Bone marrow smear · 250 by 250 pixels: 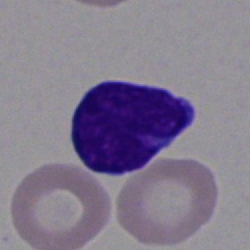 Cell = blast.